Bone marrow smear.
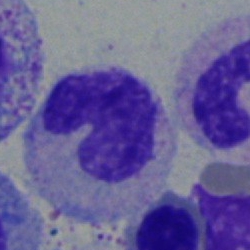 Specimen: bone marrow aspirate smear.
Cell: neutrophil (band).